Bone marrow smear. May-Grünwald-Giemsa stain
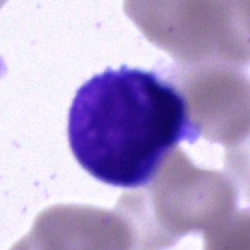

The morphological class is artefact.